Bone marrow smear:
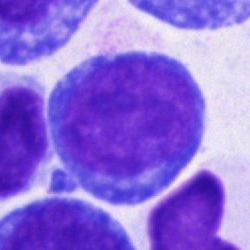
Morphology consistent with a blast.